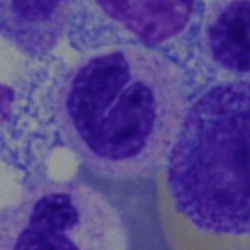Bone marrow smear showing a stab cell.